Bone marrow smear:
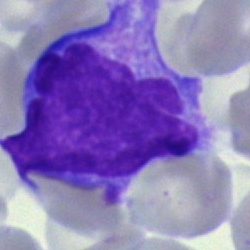

Morphology → monocyte.